Bone marrow aspirate smear: 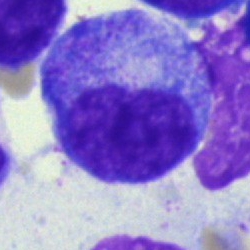 Morphological class = progranulocyte.